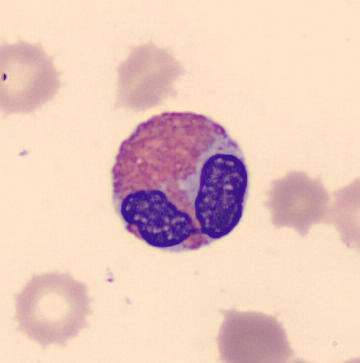

Cell = eosinophilic granulocyte.